MGG-stained; bone marrow aspirate smear
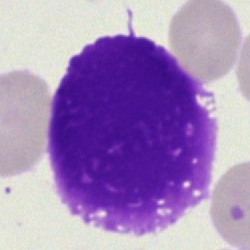 Q: What is shown here?
A: An artifact.